Bone marrow smear · May-Grünwald-Giemsa stain · 250×250 px
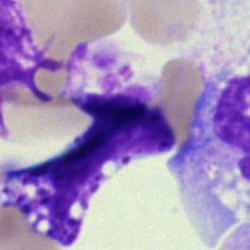 Classification = artefact.